Bone marrow aspirate smear
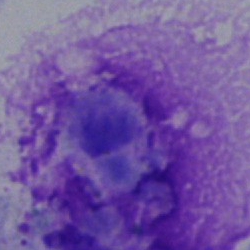
The cell is artifact.